Bone marrow smear.
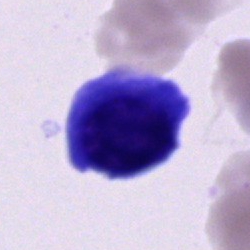 Q: What is the morphological classification of this cell?
A: It is an unidentifiable cell.